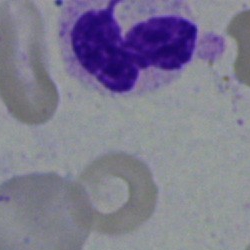

Polymorphonuclear neutrophil.